Bone marrow aspirate smear — 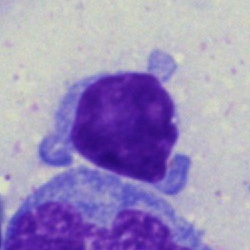Specimen: bone marrow aspirate smear.
Cell type: lymphocyte.
Lineage: lymphoid.